Bone marrow aspirate smear: 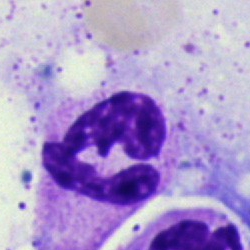
This is a polymorphonuclear neutrophil.